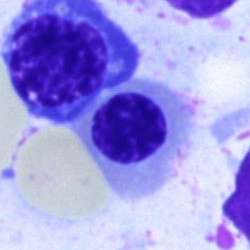
Impression — erythroblast.